Bone marrow smear.
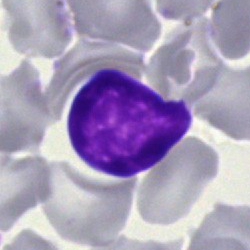

The cell is lymphocyte.